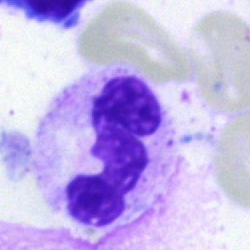

Single-cell crop from a bone marrow smear: polymorphonuclear neutrophil.